Bone marrow aspirate smear.
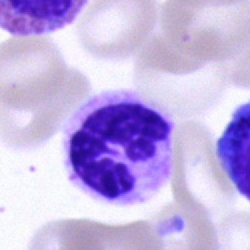

Q: Which cell type is shown here?
A: It is a polymorphonuclear neutrophil.